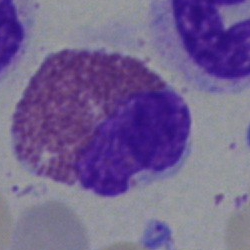
Cell type: eosinophilic granulocyte.